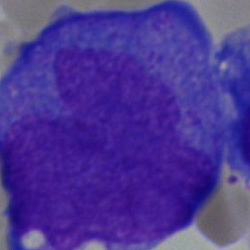 Q: What type of cell is this?
A: It is a promyelocyte.